Peripheral blood film:
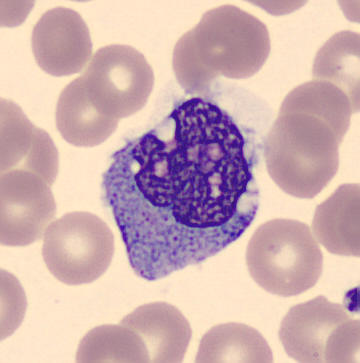

Specimen: peripheral blood smear.
Morphological class: monocyte.